MGG-stained. Bone marrow smear:
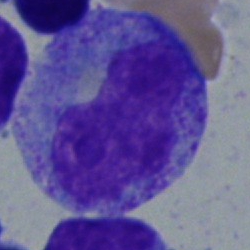 Cell type = progranulocyte.